Image size 400×400; peripheral blood smear.
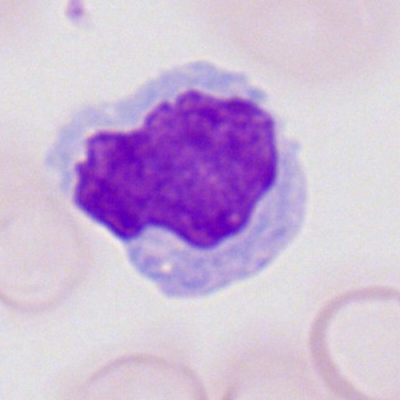

Q: What cell is this?
A: A monocyte.